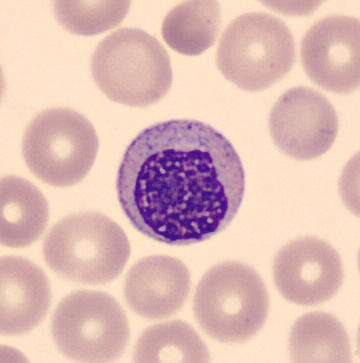
Morphology consistent with a myelocyte.